Bone marrow smear — 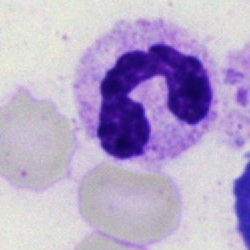Q: Which cell type is shown here?
A: This is a polymorphonuclear neutrophil.